Image size 250×250; bone marrow aspirate smear; 40× oil immersion.
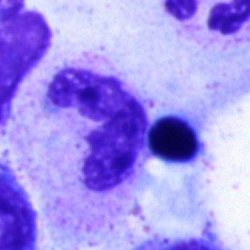Morphology consistent with a neutrophil (segmented).